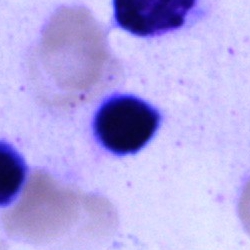

Artifact.